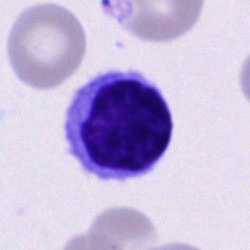
Cell type = lymphocyte.